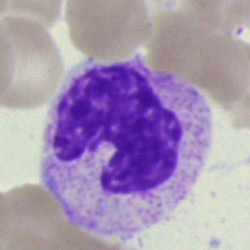{"cell_type": "stab cell", "lineage": "myeloid"}